Bone marrow aspirate smear.
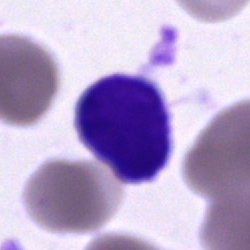Q: What is shown here?
A: It is an artefact.